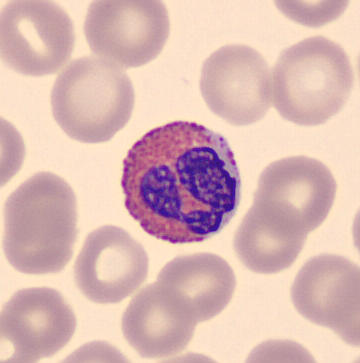

Impression — eosinophil.

Preparation: Peripheral blood film.